Bone marrow aspirate smear. 250×250:
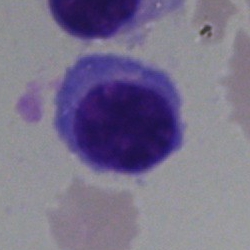 Normoblast.